Single-cell crop; MGG-stained; bone marrow aspirate smear — 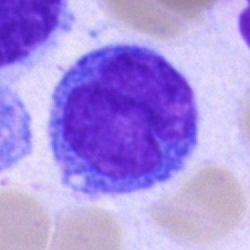
This is a monocyte.